Bone marrow smear — 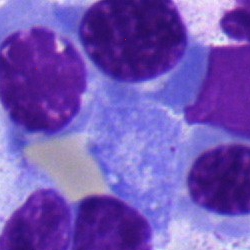

Impression — normoblast.